Bone marrow aspirate smear · cell of interest centered in the field.
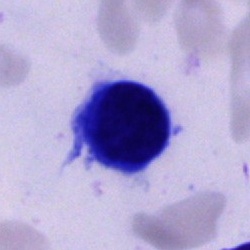

Specimen: bone marrow smear.
Cell type: unidentifiable cell.